Single-cell crop · 40× objective, oil immersion · bone marrow aspirate smear — 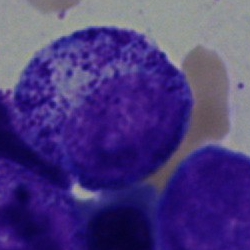 This is a myelocyte.